Bone marrow smear.
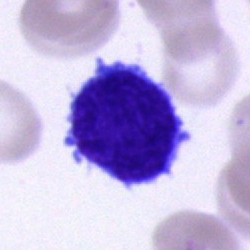 Morphology consistent with a lymphocyte.